Bone marrow aspirate smear. May-Grünwald-Giemsa stain:
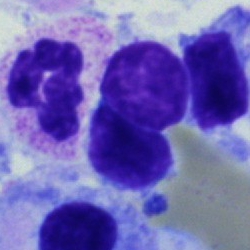

Morphological class — lymphocyte.